250×250; bone marrow aspirate smear.
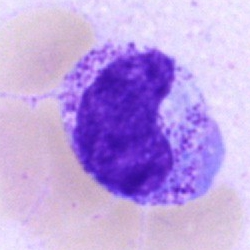Impression → metamyelocyte.